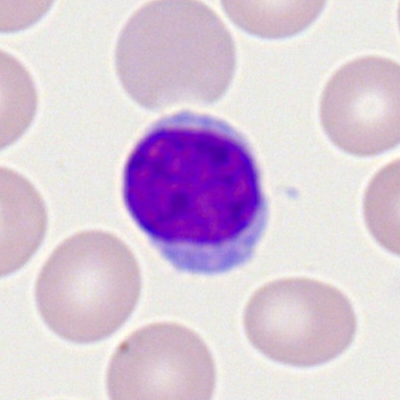
Peripheral blood smear showing a lymphocyte.